250 by 250 pixels; bone marrow aspirate smear.
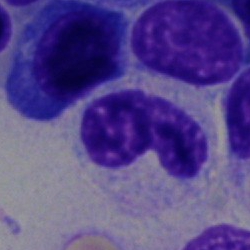
Band-form neutrophil.